Bone marrow aspirate smear
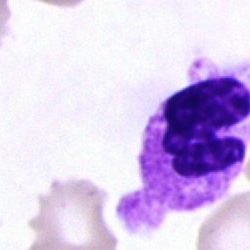Q: What cell is this?
A: It is a neutrophil (segmented).